Cell of interest centered in the field. Brightfield microscopy, 40× oil immersion. Bone marrow smear
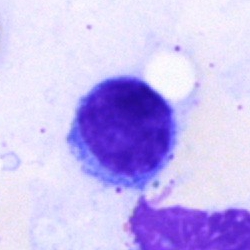
Cell — lymphocyte.